Bone marrow smear; 250×250 px; cropped around one cell.
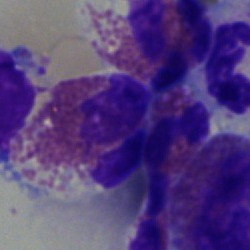
{"cell_type": "eosinophil", "lineage": "myeloid"}